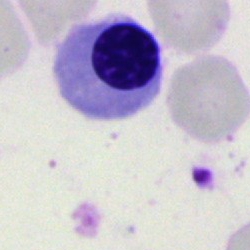Cell: nucleated red blood cell.